Bone marrow aspirate smear; cropped around one cell; Pappenheim-stained
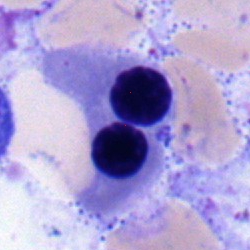Morphology consistent with a band-form neutrophil.